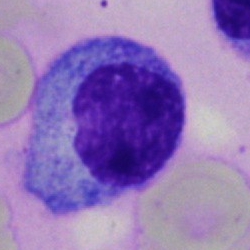Q: What type of cell is this?
A: A myelocyte.